Bone marrow aspirate smear — 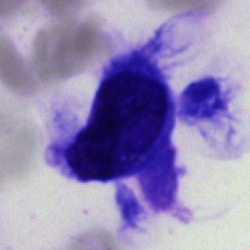

Impression → artefact.